Bone marrow aspirate smear; 250×250 px:
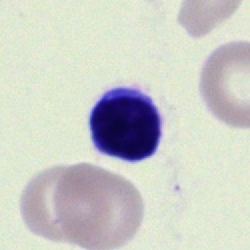
Impression — lymphocyte.